Cropped around one cell. Bone marrow aspirate smear: 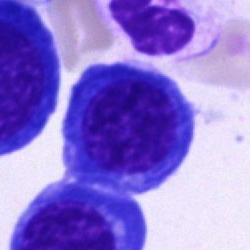
Classification: erythroblast.